MGG-stained · bone marrow smear:
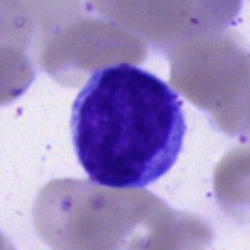
A lymphocyte.